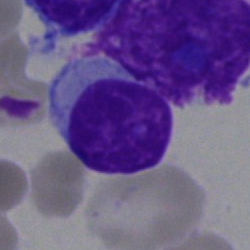

The morphological class is lymphocyte.